Bone marrow aspirate smear: 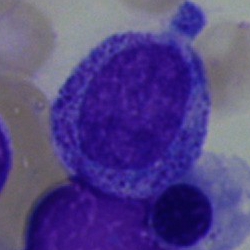 The cell is progranulocyte.